Brightfield microscopy, 40× oil immersion. Bone marrow smear — 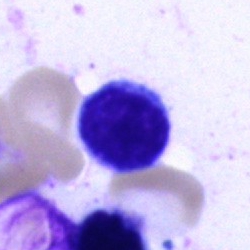
Cell: lymphocyte.